Bone marrow smear. MGG-stained
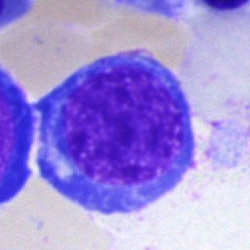

A nucleated red blood cell.